Peripheral blood film:
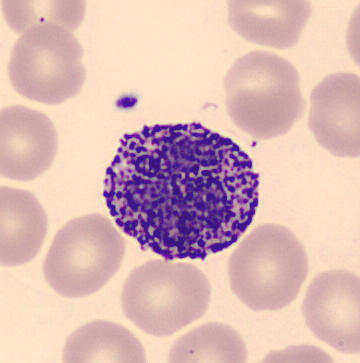

Q: What type of cell is this?
A: Basophil.